Bone marrow aspirate smear — 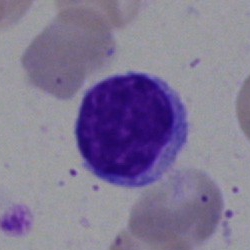

Cell type: lymphocyte.